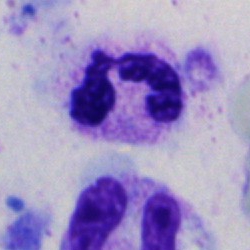

A neutrophil (segmented) on a bone marrow smear.